Cell of interest centered in the field. Bone marrow aspirate smear. 250 by 250 pixels: 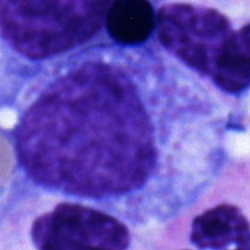 Impression → progranulocyte.